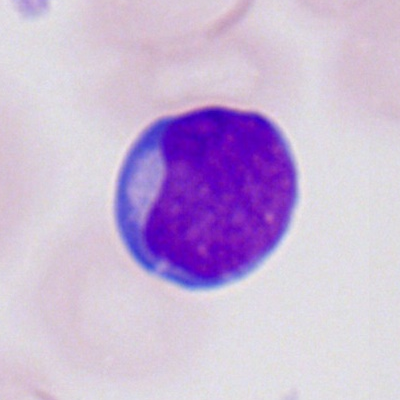 A myeloblast on a peripheral blood smear.